Bone marrow aspirate smear: 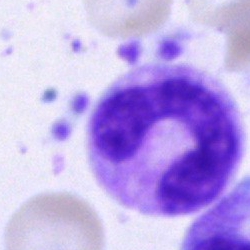 Q: What is the morphological classification of this cell?
A: Band neutrophil.